Brightfield, 40× oil-immersion objective · bone marrow smear: 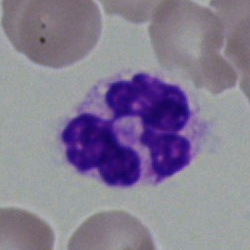A segmented neutrophil.